Cell of interest centered in the field. Bone marrow smear
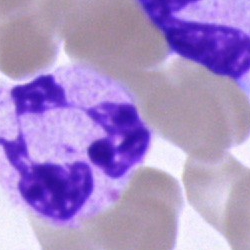
The cell shown is a neutrophil (segmented).